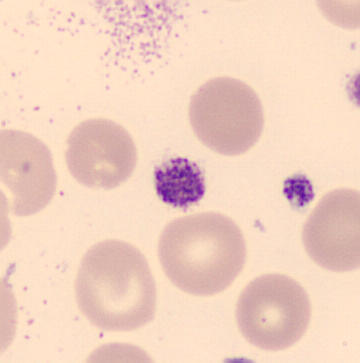

Classification: platelet (thrombocyte).